Bone marrow smear
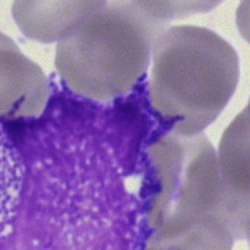

Morphological class: artifact.